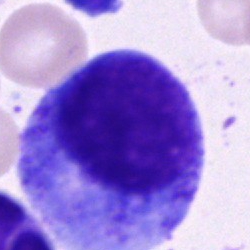

Specimen: bone marrow smear.
Cell type: promyelocyte.